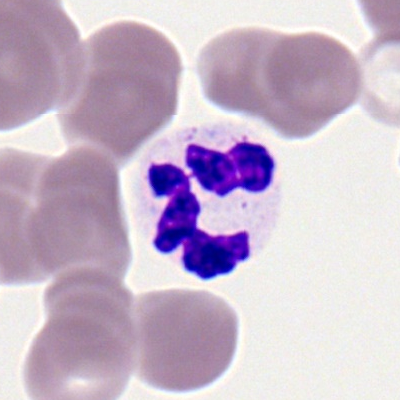

The cell shown is a polymorphonuclear neutrophil.